40× oil immersion. Bone marrow aspirate smear:
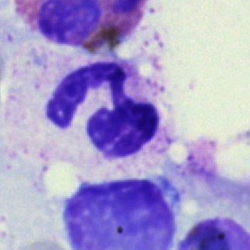 Morphology consistent with a neutrophil (segmented).